Bone marrow smear · field centered on one cell
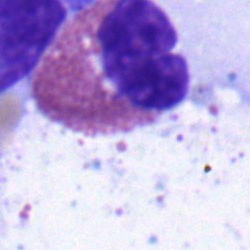

Cell at the center identified as an eosinophilic granulocyte.